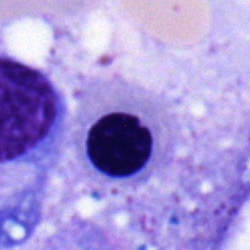
Impression → nucleated red cell.